Bone marrow aspirate smear — 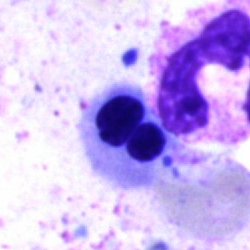Specimen: bone marrow smear.
Cell type: nucleated red cell.
Lineage: erythroid.